Brightfield microscopy, 40× oil immersion; bone marrow smear; Pappenheim-stained
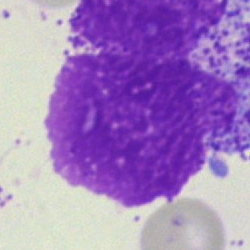

Classification: artifact.